Bone marrow smear.
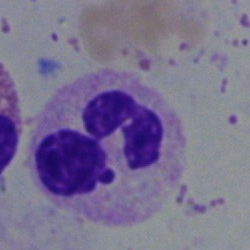

Showing a polymorphonuclear neutrophil.